250×250 px; bone marrow smear: 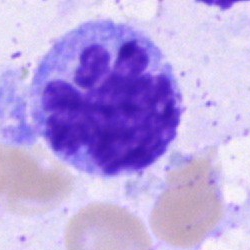 A monocyte.